Field centered on one cell; bone marrow smear:
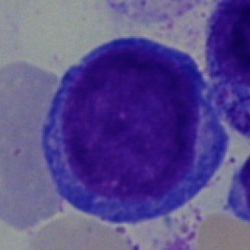Cell type — blast cell.